Brightfield microscopy, 40× oil immersion · image size 250×250 · bone marrow smear
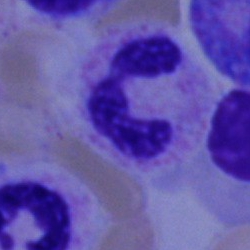Cell: segmented neutrophil.